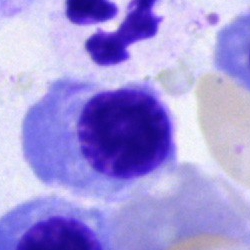 A nucleated red blood cell.